Field centered on one cell · bone marrow aspirate smear · 250 by 250 pixels
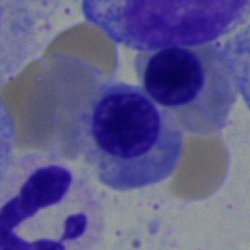The cell is erythroblast.